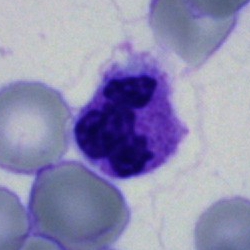
Cell type: polymorphonuclear neutrophil.